Bone marrow aspirate smear:
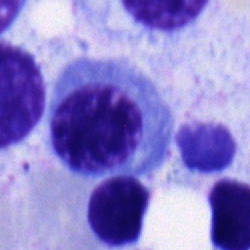Morphology — nucleated red blood cell.